Bone marrow smear:
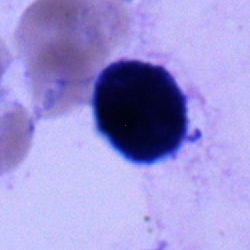
Cell = lymphocyte.